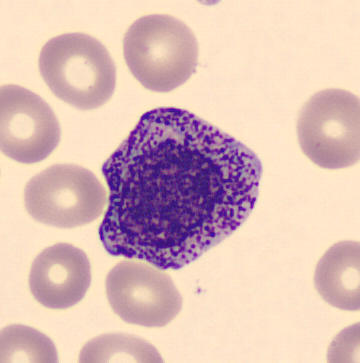Specimen: peripheral blood film.
Cell: promyelocyte.